Bone marrow smear · 40× objective, oil immersion:
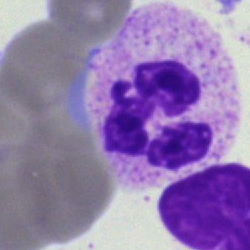
Morphological class — polymorphonuclear neutrophil.